Bone marrow aspirate smear. Brightfield microscopy, 40× oil immersion.
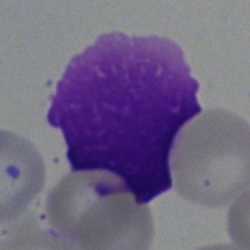 Artefact.